Peripheral blood film.
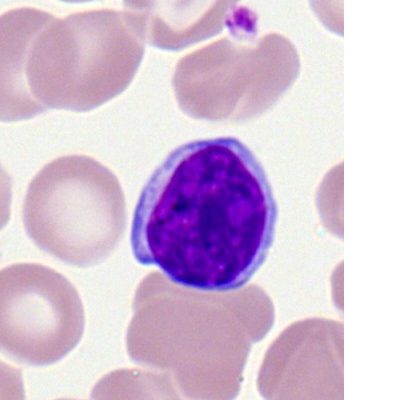This is a typical lymphocyte.